Bone marrow smear; cell of interest centered in the field.
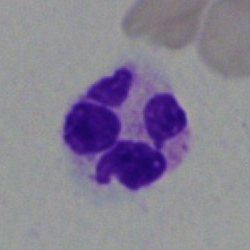
A neutrophil (segmented).